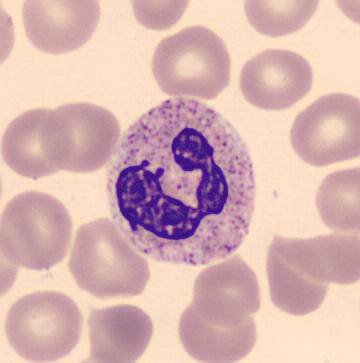 MGG-stained; peripheral blood smear.
This is a polymorphonuclear neutrophil.